40× oil immersion; bone marrow smear; cell of interest centered in the field — 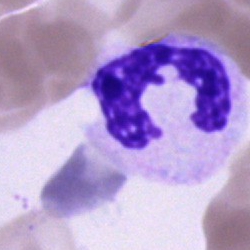
Q: What type of cell is this?
A: This is a neutrophil (segmented).